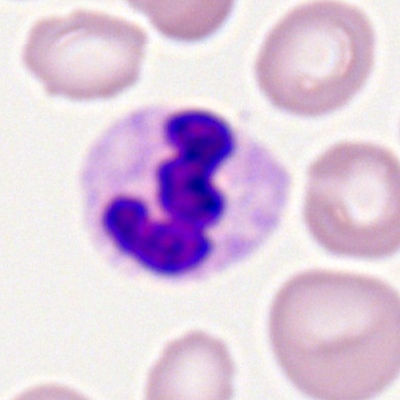Q: What is the morphological classification of this cell?
A: This is a segmented neutrophil.